Bone marrow aspirate smear — 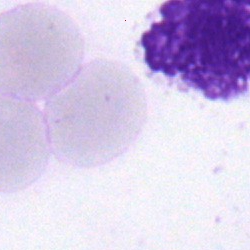Q: What cell is this?
A: Neutrophil (segmented).